Brightfield, 40× oil-immersion objective · bone marrow smear.
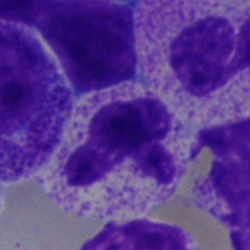
Polymorphonuclear neutrophil.